Bone marrow smear:
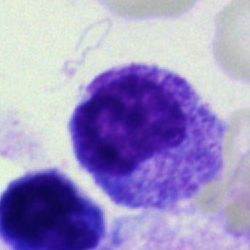Metamyelocyte.